Bone marrow aspirate smear — 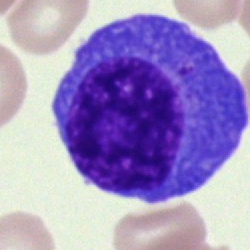

Morphology consistent with a plasmacyte.